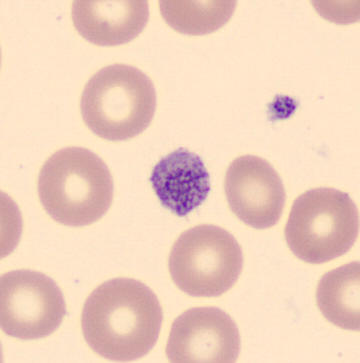 {"cell_type": "platelet (thrombocyte)"}